40× objective, oil immersion · bone marrow aspirate smear · Pappenheim-stained: 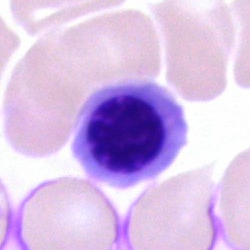 Nucleated red cell.